250×250 px; brightfield, 40× oil-immersion objective; bone marrow smear — 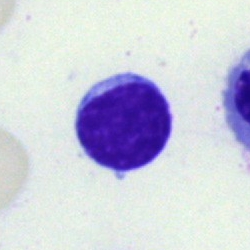

Showing a lymphocyte.